Single-cell crop. Peripheral blood film — 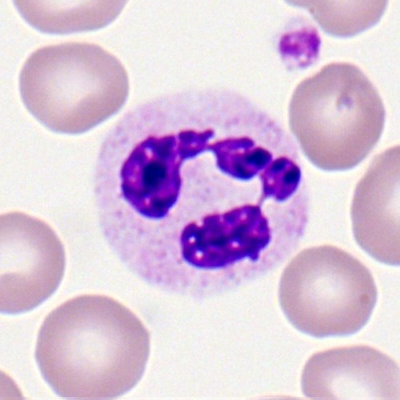

Morphology — polymorphonuclear neutrophil.